250×250 · bone marrow aspirate smear · cropped around one cell — 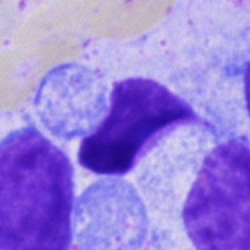 Specimen: bone marrow aspirate smear.
Cell: unidentifiable cell.